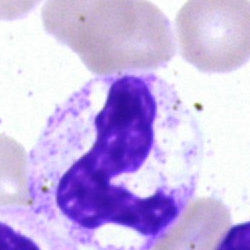Segmented neutrophil.